Bone marrow smear
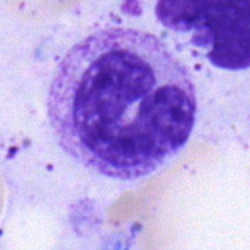Impression → band neutrophil.